Bone marrow aspirate smear.
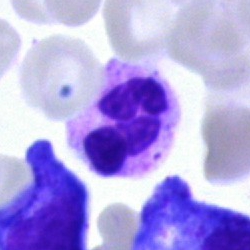

The cell type is polymorphonuclear neutrophil.